Bone marrow smear:
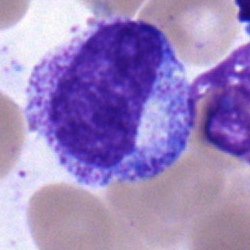 Morphological class: myelocyte.